Bone marrow smear
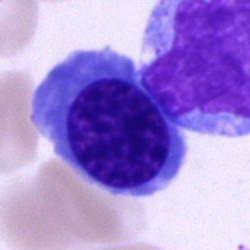 Specimen: bone marrow smear.
Cell type: normoblast.